Bone marrow aspirate smear; field centered on one cell
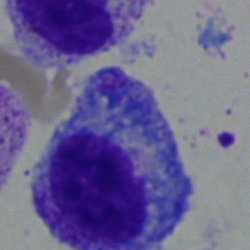
Morphological class: myelocyte.